Bone marrow smear. May-Grünwald-Giemsa/Pappenheim stain: 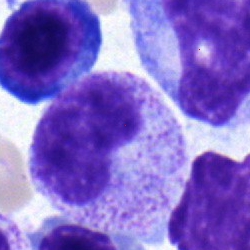
A metamyelocyte.